Bone marrow aspirate smear — 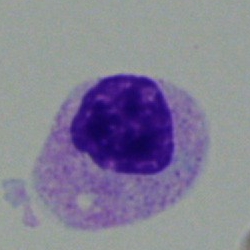
Q: What is the morphological classification of this cell?
A: A myelocyte.